Peripheral blood smear. Single-cell crop. MGG-stained — 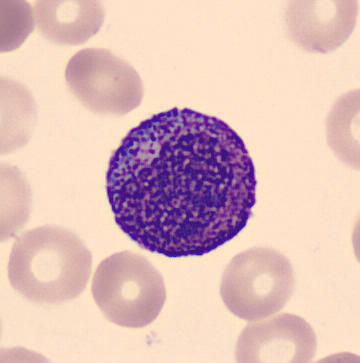 This is a progranulocyte.